Bone marrow aspirate smear:
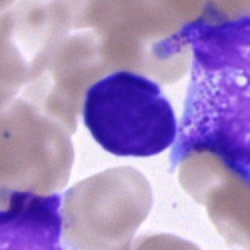 Cell: lymphocyte.